Peripheral blood film: 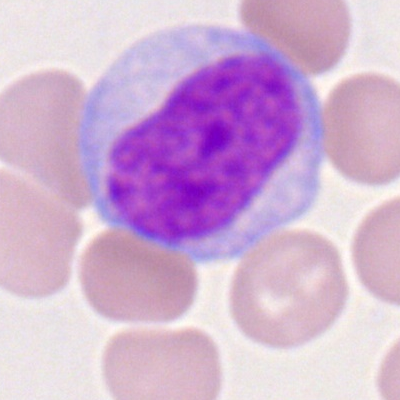Morphology consistent with a monocyte.